40× oil immersion; bone marrow aspirate smear; 250 by 250 pixels:
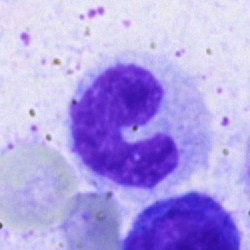
Q: Which cell type is shown here?
A: This is a band-form neutrophil.